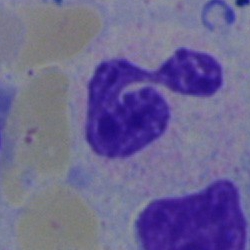 Specimen: bone marrow aspirate smear.
Classification: segmented neutrophil.
Lineage: myeloid.